Bone marrow smear; 250 by 250 pixels
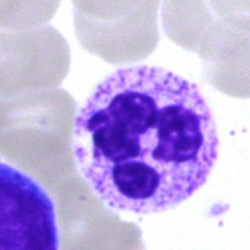Morphological class — segmented neutrophil.